Peripheral blood smear: 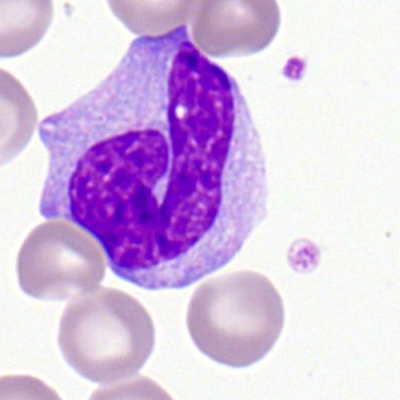The cell shown is a monocyte.